Bone marrow smear; 40× oil immersion:
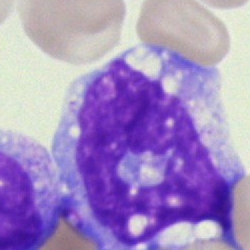 Showing a monocyte.